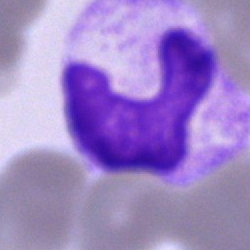
Bone marrow aspirate smear, cell at the center — band neutrophil.